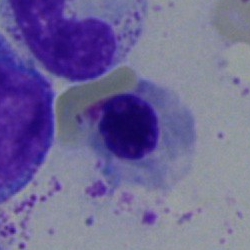
Cell = nucleated red blood cell.